Bone marrow aspirate smear: 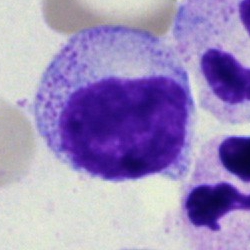 Morphology → myelocyte.